Bone marrow smear. 40× oil immersion:
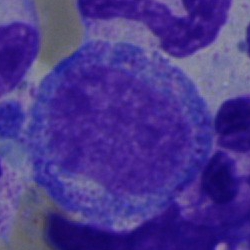

This is a promyelocyte.